250 by 250 pixels. Bone marrow smear.
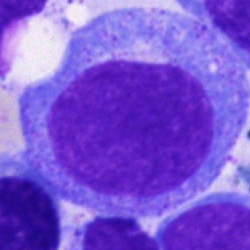Classification — promyelocyte.